40× oil immersion. Bone marrow aspirate smear: 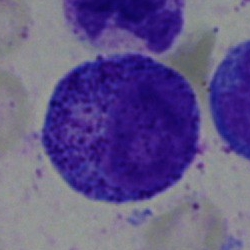
Cell at the center identified as a promyelocyte.